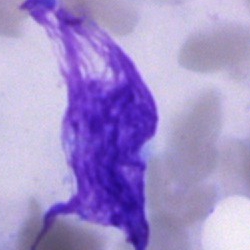 Specimen: bone marrow aspirate smear.
Classification: artifact.